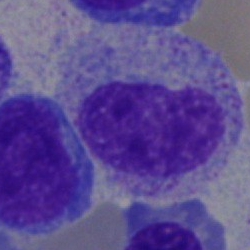

{"cell_type": "nucleated red cell", "lineage": "erythroid"}